250 by 250 pixels. Bone marrow smear
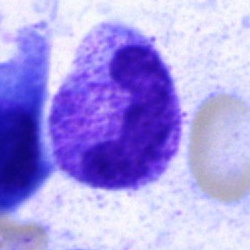 Classification: band-form neutrophil.